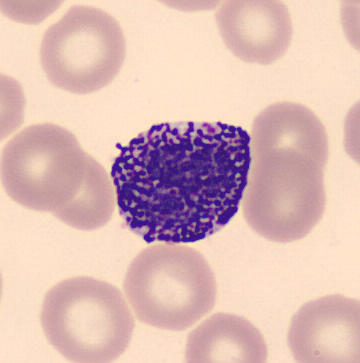
Peripheral blood film, cell at the center — basophil.